Bone marrow smear — 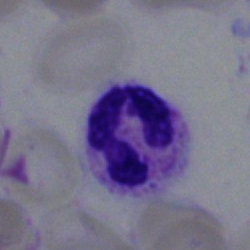
Impression → polymorphonuclear neutrophil.